Single-cell crop; bone marrow aspirate smear; 40× oil immersion — 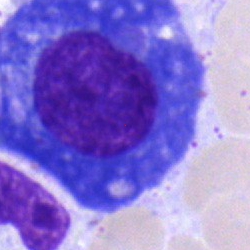 The cell is plasma cell.